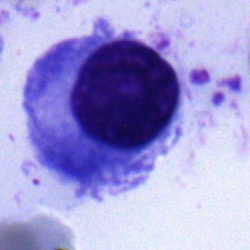
A plasmacyte.